Bone marrow aspirate smear. 40× oil immersion — 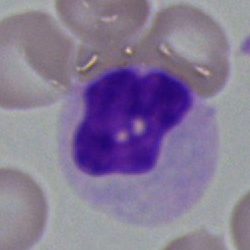 A segmented neutrophil.